Bone marrow aspirate smear; image size 250×250
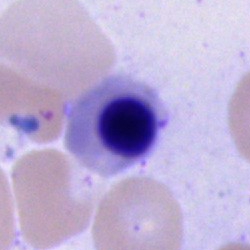 This is a nucleated red blood cell.